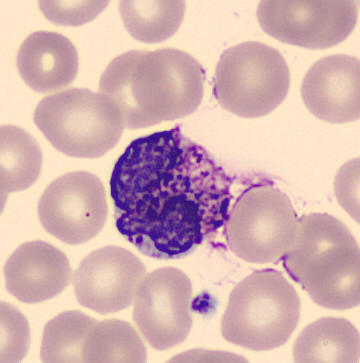Cell type: basophilic granulocyte. Peripheral blood smear.